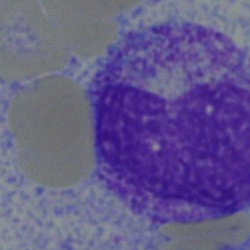
Bone marrow smear showing a metamyelocyte.